Bone marrow smear · single-cell crop.
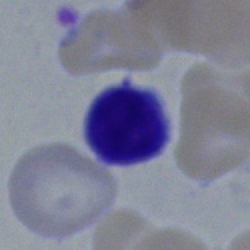

Morphology consistent with a lymphocyte.